Bone marrow aspirate smear.
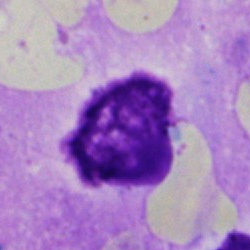 Q: What is shown here?
A: It is an artefact.